Bone marrow smear · image size 250×250.
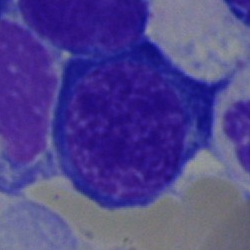
Cell at the center identified as a proerythroblast.